Bone marrow aspirate smear
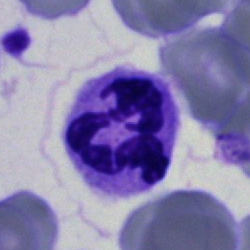 Cell type — segmented neutrophil.